Pappenheim-stained · bone marrow smear.
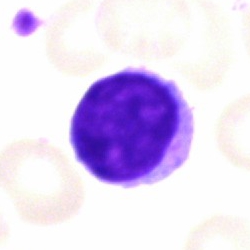 The cell is lymphocyte.